Single-cell crop; bone marrow aspirate smear; MGG-stained:
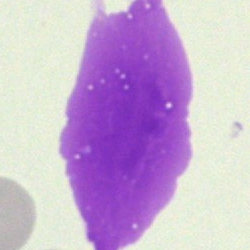 Morphological class — artefact.